Bone marrow aspirate smear · brightfield microscopy, 40× oil immersion
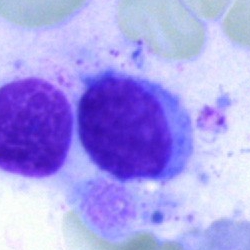A lymphocyte.